250×250 px · bone marrow aspirate smear:
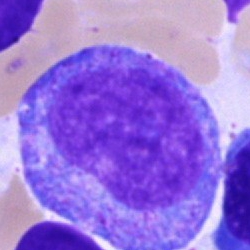
Morphological class: progranulocyte.